Bone marrow aspirate smear. May-Grünwald-Giemsa stain: 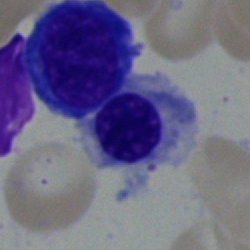

Nucleated red cell.